Peripheral blood film: 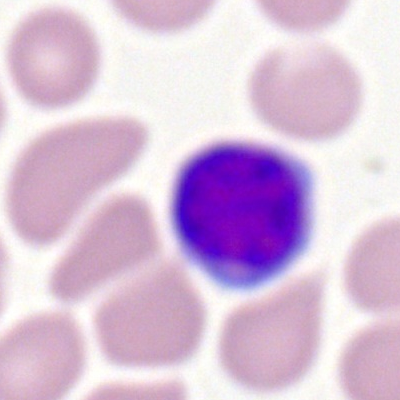
Morphology → lymphocyte.